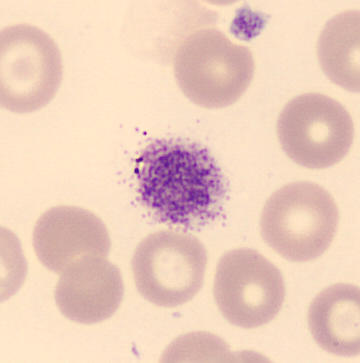

Identified as a thrombocyte.
Peripheral blood smear.